Bone marrow aspirate smear.
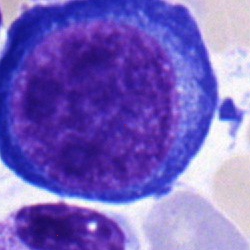

Proerythroblast.